Peripheral blood smear — 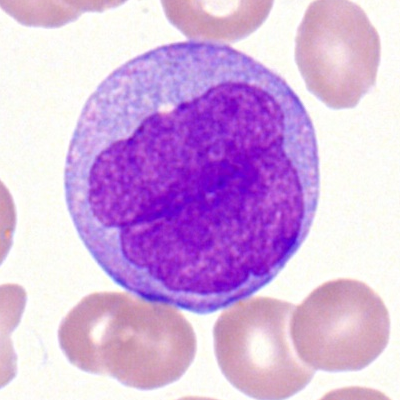

A myeloblast.